Bone marrow aspirate smear. Pappenheim-stained:
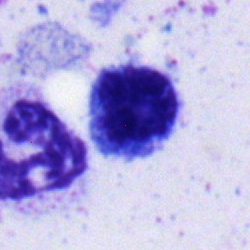
Specimen: bone marrow smear.
Classification: nucleated red blood cell.